Bone marrow smear
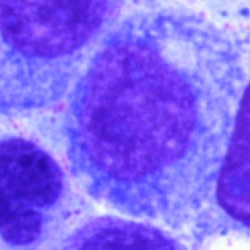Cell type = progranulocyte.